40× oil immersion · bone marrow smear.
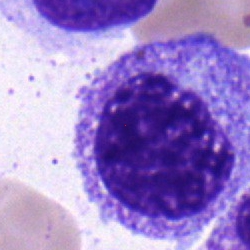
Cell at the center identified as a myelocyte.